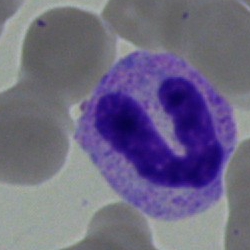

A band neutrophil.